Bone marrow aspirate smear.
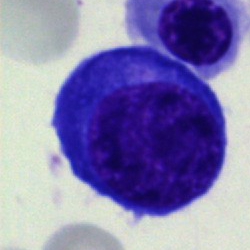 {"cell_type": "plasma cell", "lineage": "lymphoid"}